250 by 250 pixels · bone marrow aspirate smear.
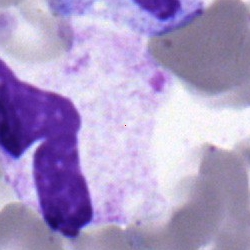 Impression → segmented neutrophil.